Bone marrow smear
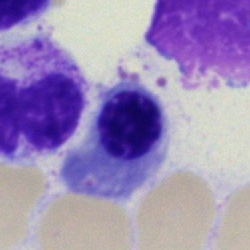 Q: What cell is this?
A: A normoblast.